Bone marrow smear.
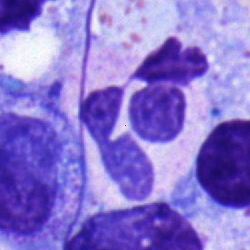
The cell shown is a segmented neutrophil.